Bone marrow aspirate smear. Brightfield, 40× oil-immersion objective: 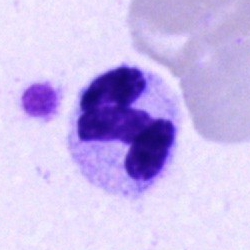Morphological class — segmented neutrophil.